Bone marrow smear:
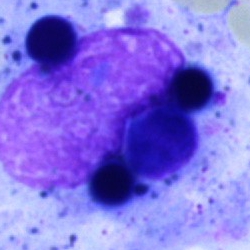
Cell at the center identified as an artifact.